Bone marrow smear.
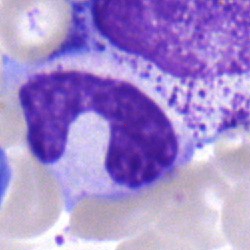
Classification = band neutrophil.